Peripheral blood film
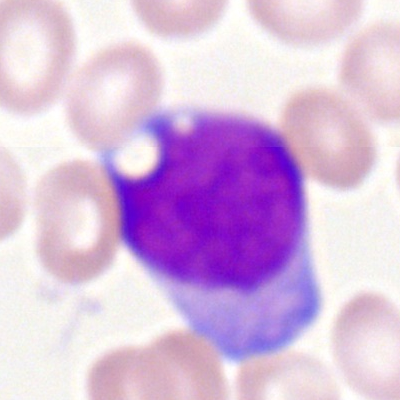
Classification = myeloblast.